40× oil immersion · bone marrow smear
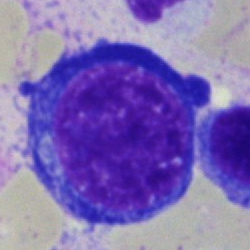 Classification — proerythroblast.